Bone marrow aspirate smear. May-Grünwald-Giemsa stain — 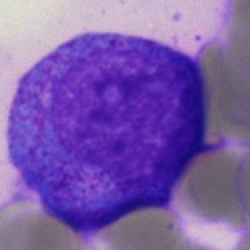
Specimen: bone marrow smear.
Cell type: progranulocyte.